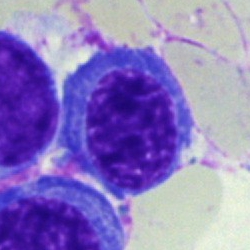

A nucleated red blood cell on a bone marrow smear.